Bone marrow aspirate smear: 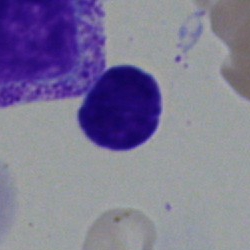 Morphology — lymphocyte.